May-Grünwald-Giemsa/Pappenheim stain. Image size 250×250. Bone marrow aspirate smear
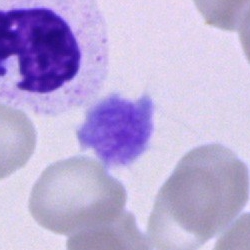 An unidentifiable cell.